Bone marrow smear:
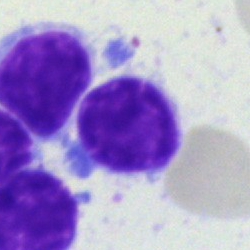
{"cell_type": "lymphocyte"}